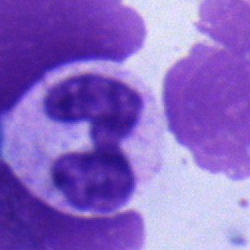

Segmented neutrophil.